Bone marrow smear: 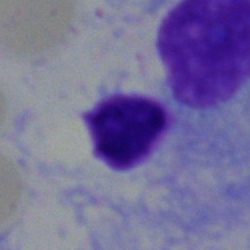The cell shown is an artifact.